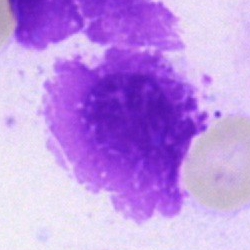
Morphology consistent with an artefact.